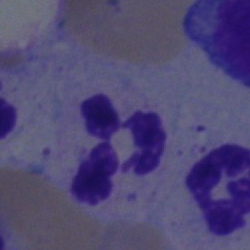Specimen: bone marrow smear.
Cell type: neutrophil (segmented).